Bone marrow smear
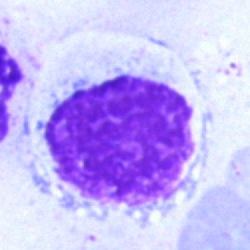

Artifact.